Bone marrow aspirate smear — 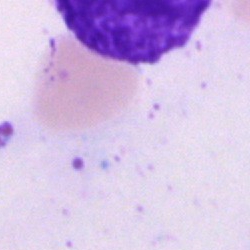Artifact.